Bone marrow smear — 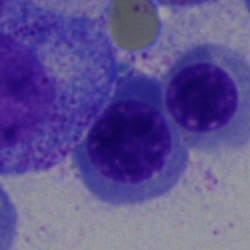
The cell shown is a normoblast.